Field centered on one cell · bone marrow aspirate smear · 40× oil immersion.
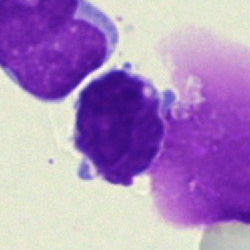Q: What is the morphological classification of this cell?
A: A lymphocyte.